Bone marrow aspirate smear: 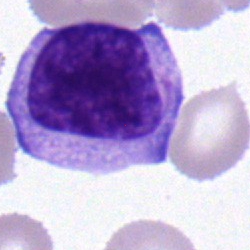 Q: What cell is this?
A: A lymphocyte.